Bone marrow smear
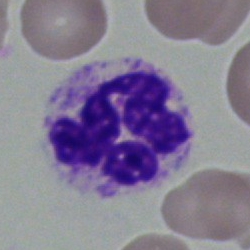Specimen: bone marrow smear.
Morphological class: segmented neutrophil.
Lineage: myeloid.